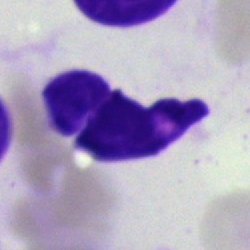

Cell — artefact.